Bone marrow aspirate smear — 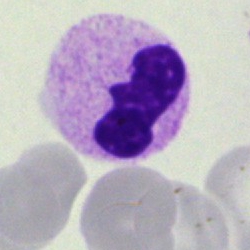
Polymorphonuclear neutrophil.